40× objective, oil immersion · bone marrow smear
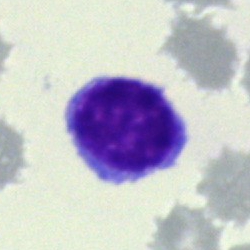
Specimen: bone marrow aspirate smear.
Cell: lymphocyte.